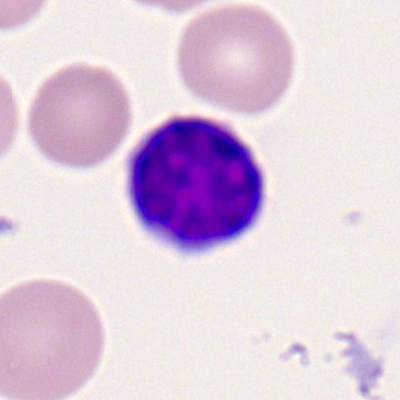
Classification — lymphocyte.